Bone marrow smear. Cropped around one cell: 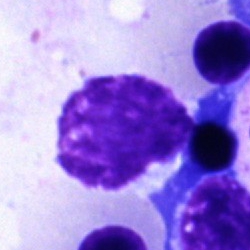
Q: What is shown here?
A: Artifact.